40× oil immersion · bone marrow aspirate smear.
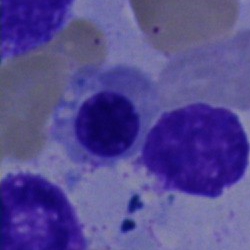
This is a nucleated red blood cell.